Bone marrow aspirate smear. Pappenheim-stained — 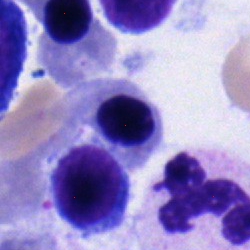 Cell type — nucleated red cell.